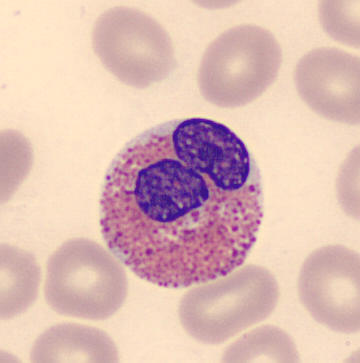
Specimen: peripheral blood film.
Morphological class: eosinophil.
Lineage: myeloid.